Image size 250×250; Pappenheim-stained; bone marrow aspirate smear
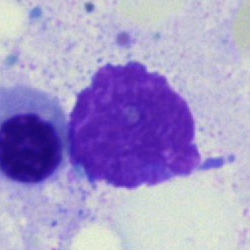Q: What is shown here?
A: It is an artefact.